Bone marrow smear: 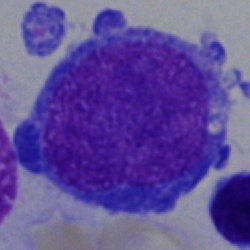
Cell = blast.